Bone marrow aspirate smear — 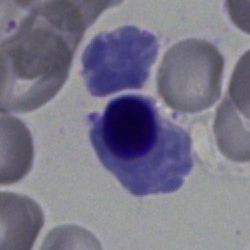Cell — normoblast.